Single-cell crop. May-Grünwald-Giemsa/Pappenheim stain. Bone marrow aspirate smear:
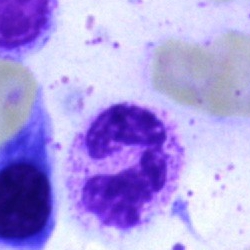

This is a polymorphonuclear neutrophil.